Bone marrow aspirate smear: 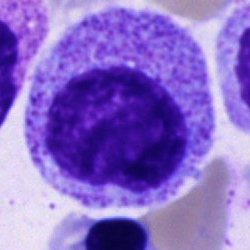

Q: Which cell type is shown here?
A: Promyelocyte.